40× oil immersion. Bone marrow aspirate smear — 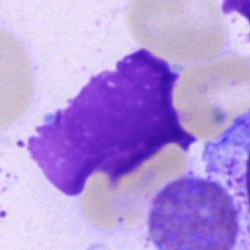
The cell is artefact.